Field centered on one cell. Peripheral blood smear.
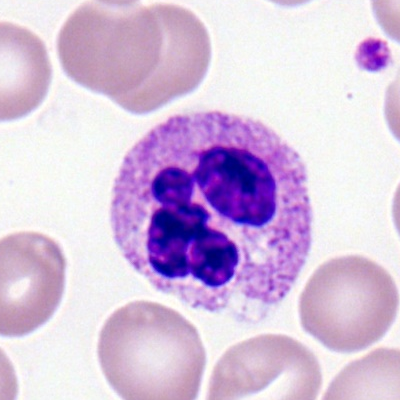Neutrophil (segmented).